Bone marrow smear
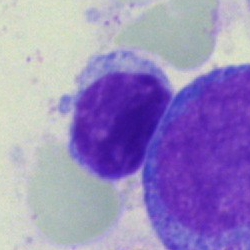Specimen: bone marrow aspirate smear.
Cell type: lymphocyte.